Bone marrow aspirate smear
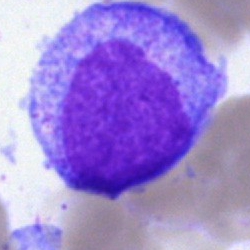Specimen: bone marrow aspirate smear.
Classification: myelocyte.